Bone marrow smear.
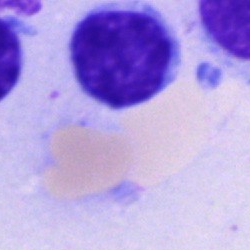 The cell type is lymphocyte.